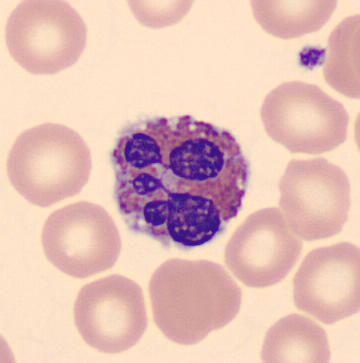
Peripheral blood film. Cropped around one cell.

Cell: eosinophil.